Bone marrow aspirate smear · MGG-stained: 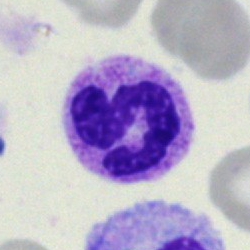Morphology consistent with a segmented neutrophil.